Bone marrow aspirate smear. Cell of interest centered in the field. Image size 250×250
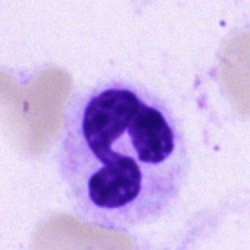This is a segmented neutrophil.